Bone marrow aspirate smear: 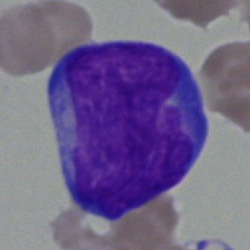
Specimen: bone marrow aspirate smear.
Cell type: blast.